Bone marrow smear:
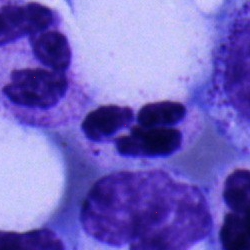

The cell shown is a neutrophil (segmented).